Bone marrow aspirate smear · brightfield, 40× oil-immersion objective · image size 250×250: 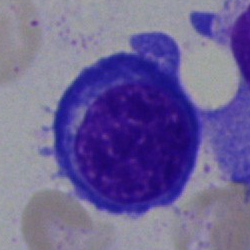 {"cell_type": "nucleated red blood cell", "lineage": "erythroid"}